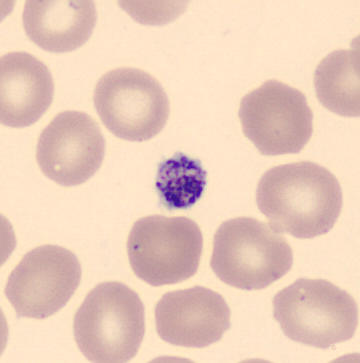
Identified as a thrombocyte.